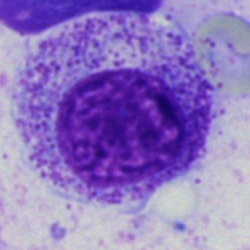

Specimen: bone marrow smear.
Morphological class: myelocyte.